Brightfield microscopy, 40× oil immersion. Bone marrow smear:
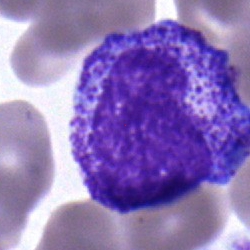Q: Identify the cell.
A: Myelocyte.